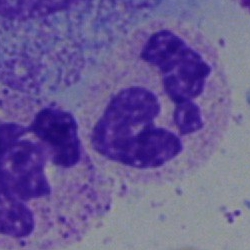
Q: What cell is this?
A: Segmented neutrophil.